Bone marrow aspirate smear; brightfield, 40× oil-immersion objective: 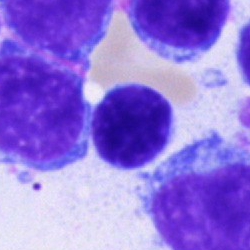 The cell shown is a lymphocyte.